Peripheral blood smear
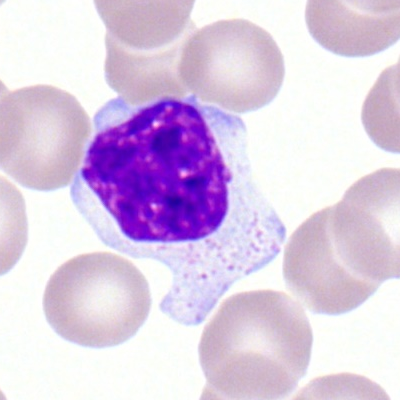This is a lymphocyte.